Peripheral blood film: 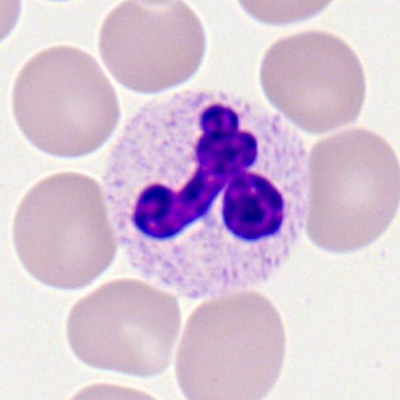 The cell shown is a polymorphonuclear neutrophil.